Bone marrow smear: 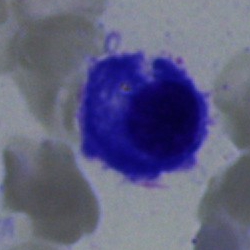

Q: What cell is this?
A: It is a plasmacyte.